Bone marrow aspirate smear. MGG-stained. Brightfield microscopy, 40× oil immersion: 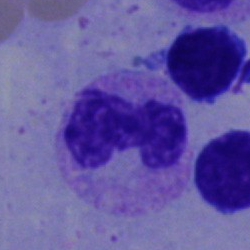
The cell shown is a neutrophil (segmented).